Peripheral blood smear:
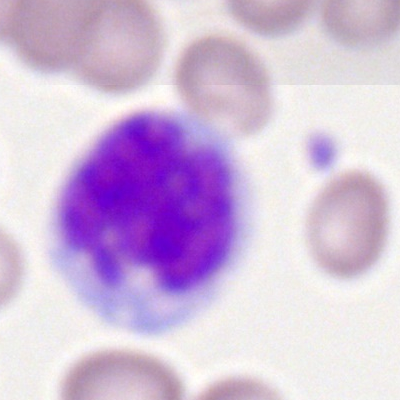 Cell = monocyte.